Bone marrow smear:
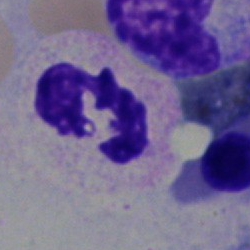

Specimen: bone marrow smear.
Morphological class: neutrophil (segmented).
Lineage: myeloid.